Bone marrow smear · 40× oil immersion:
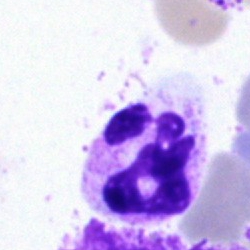

Morphological class: polymorphonuclear neutrophil.